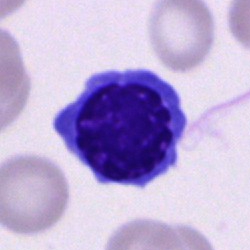

Morphology consistent with a normoblast.